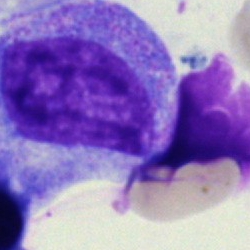

A promyelocyte on a bone marrow smear.